Bone marrow aspirate smear.
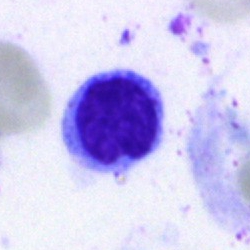
Q: Which cell type is shown here?
A: A lymphocyte.